Bone marrow aspirate smear. 250×250 px:
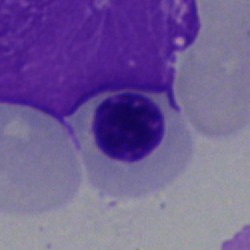
Morphological class — erythroblast.